Brightfield, 40× oil-immersion objective; bone marrow smear:
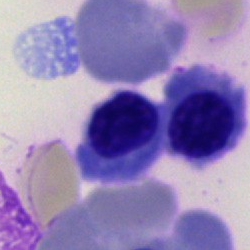

An erythroblast.